Bone marrow aspirate smear. Image size 250×250. May-Grünwald-Giemsa stain
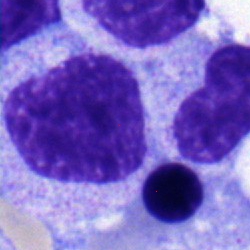

Q: Identify the cell.
A: This is a myelocyte.